Bone marrow aspirate smear — 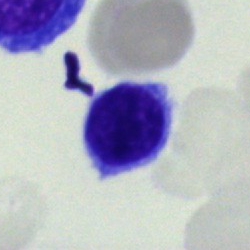 Showing a lymphocyte.